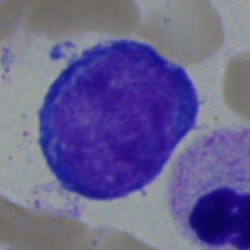

Bone marrow aspirate smear, cell at the center — blast.